Single-cell crop; 250 by 250 pixels; bone marrow smear:
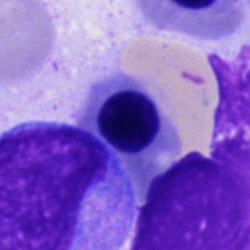

The cell shown is an erythroblast.